Bone marrow smear:
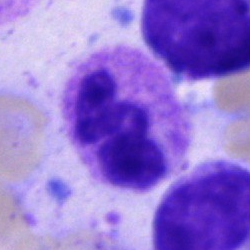Specimen: bone marrow aspirate smear.
Classification: neutrophil (segmented).
Lineage: myeloid.